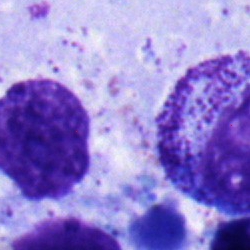Cell: promyelocyte.